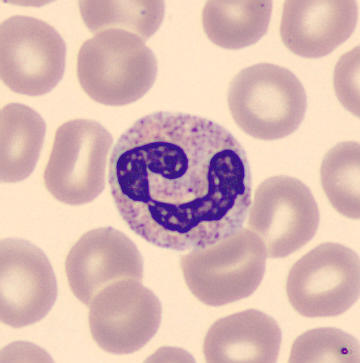Morphology → segmented neutrophil.

Acquisition: Peripheral blood smear.